400×400; peripheral blood smear: 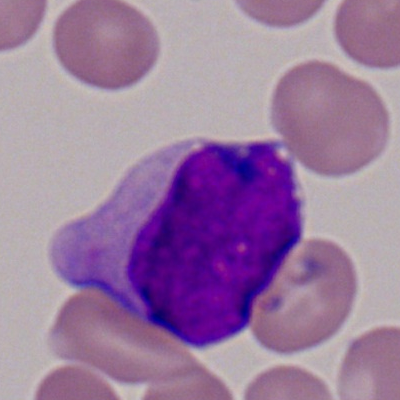Segmented neutrophil.